250×250 px; bone marrow aspirate smear — 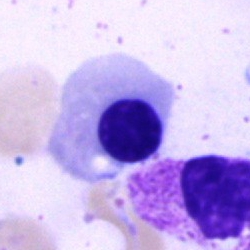Normoblast.